Brightfield, 40× oil-immersion objective · bone marrow aspirate smear
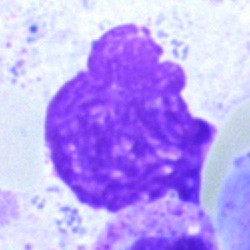 This is an artifact.